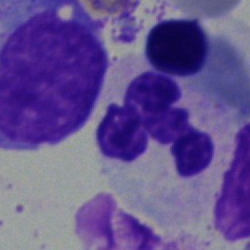
Morphology — polymorphonuclear neutrophil.